Brightfield, 40× oil-immersion objective. Bone marrow aspirate smear — 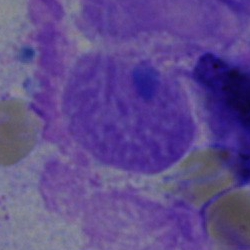

Q: What is shown here?
A: Artifact.